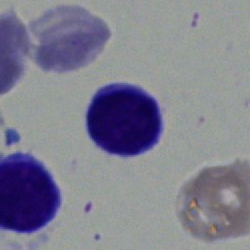
Cell at the center identified as a lymphocyte.